Bone marrow aspirate smear:
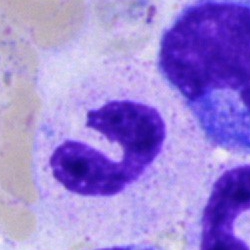Showing a segmented neutrophil.